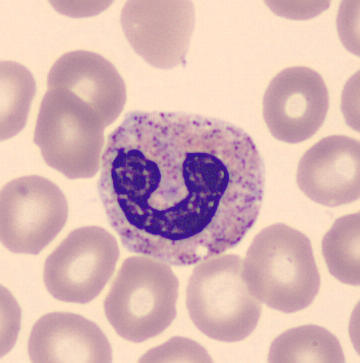 From a peripheral blood smear: a band-form neutrophil.